40× objective, oil immersion; bone marrow smear.
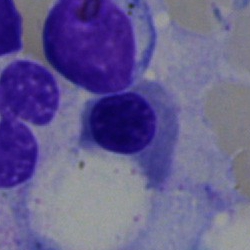
Specimen: bone marrow smear.
Cell type: nucleated red blood cell.